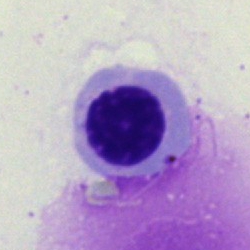 Morphology → normoblast.